250×250 px. Brightfield, 40× oil-immersion objective. Bone marrow aspirate smear: 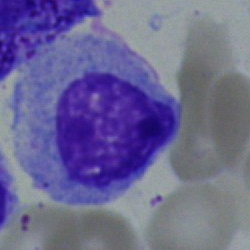Q: What cell is this?
A: Myelocyte.